Bone marrow aspirate smear.
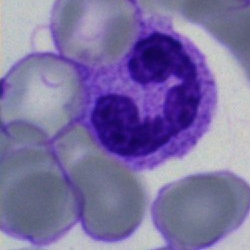 {"cell_type": "segmented neutrophil"}